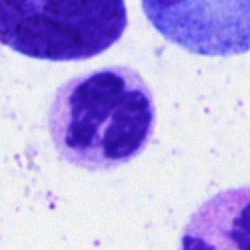Cell type = polymorphonuclear neutrophil.